40× oil immersion. Cell of interest centered in the field. Bone marrow smear — 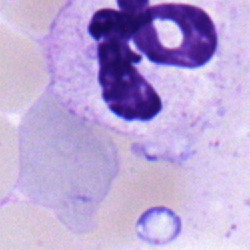Cell — segmented neutrophil.